Peripheral blood film.
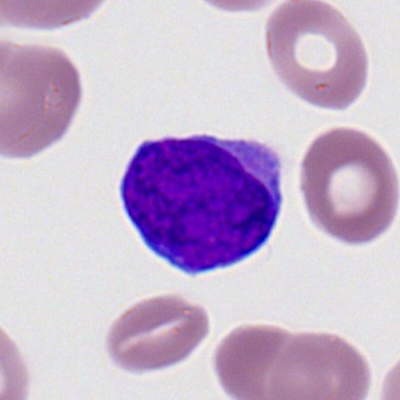 Cell type = myeloblast.